Pappenheim-stained; bone marrow aspirate smear; image size 250×250: 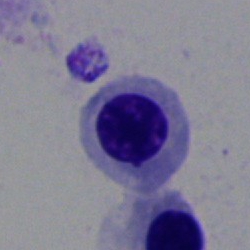Classification — nucleated red cell.